Bone marrow smear.
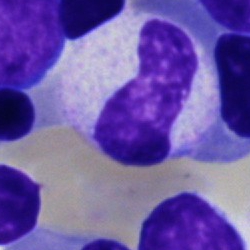Morphology consistent with a band-form neutrophil.